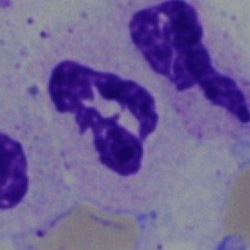 Bone marrow smear showing a polymorphonuclear neutrophil.